Peripheral blood smear — 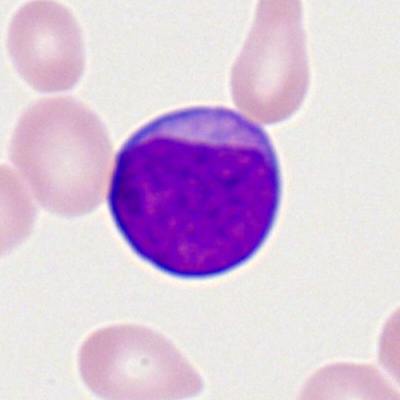Specimen: peripheral blood film.
Classification: myeloid blast.
Lineage: myeloid.